Peripheral blood film
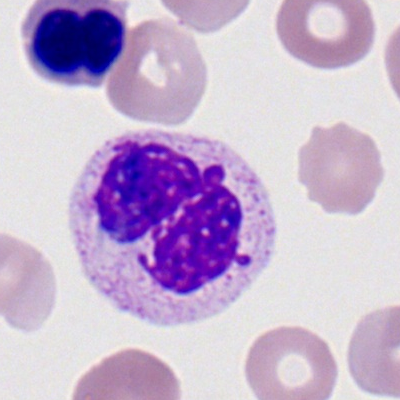Polymorphonuclear neutrophil.